Bone marrow smear — 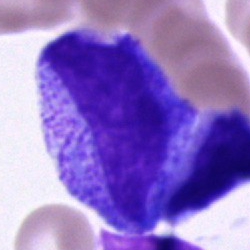

Cell type — progranulocyte.